Bone marrow smear · MGG-stained.
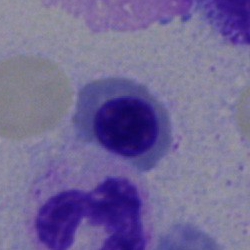
Specimen: bone marrow smear.
Classification: erythroblast.
Lineage: erythroid.